Cell of interest centered in the field · 250×250 · bone marrow aspirate smear: 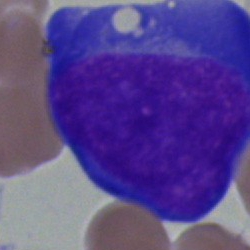{"cell_type": "proerythroblast"}